Bone marrow aspirate smear: 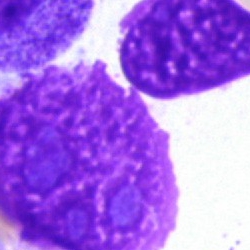Cell — artefact.